Bone marrow smear:
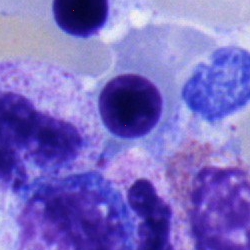 Specimen: bone marrow aspirate smear.
Cell type: nucleated red cell.
Lineage: erythroid.